Bone marrow aspirate smear: 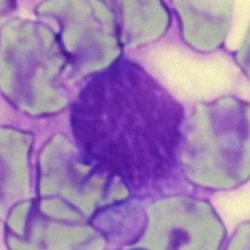
Cell type = artefact.